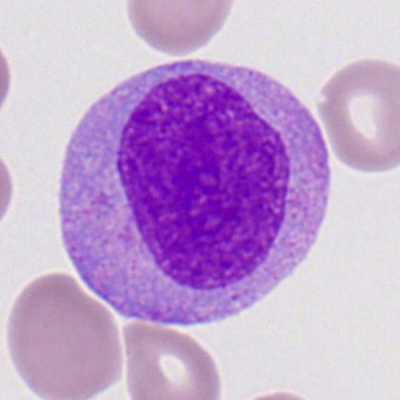 Single-cell crop from a peripheral blood smear: myeloid blast.